40× objective, oil immersion · bone marrow aspirate smear:
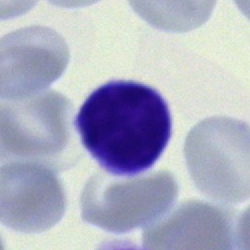 Morphological class — lymphocyte.